MGG-stained. Bone marrow aspirate smear:
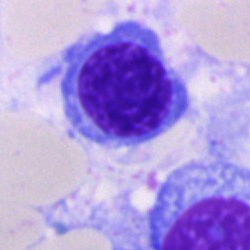
Morphology — erythroblast.